250×250; bone marrow smear:
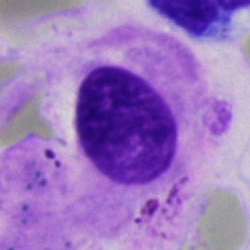Q: What is shown here?
A: It is an artifact.